Bone marrow aspirate smear:
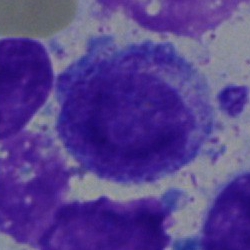
Specimen: bone marrow aspirate smear.
Classification: myelocyte.
Lineage: myeloid.